Brightfield microscopy, 40× oil immersion; bone marrow smear:
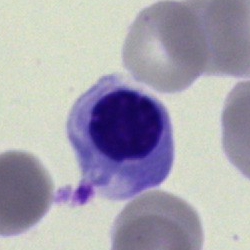 Q: Which cell type is shown here?
A: An erythroblast.